Bone marrow aspirate smear — 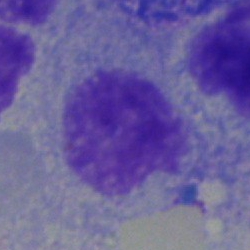
The classification is myelocyte.